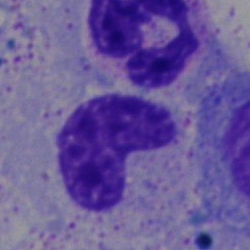 A band-form neutrophil on a bone marrow smear.